Bone marrow aspirate smear; 40× oil immersion
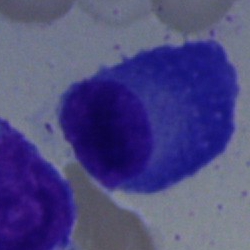

This is a plasma cell.